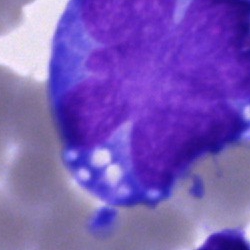 Cell type — blast cell.